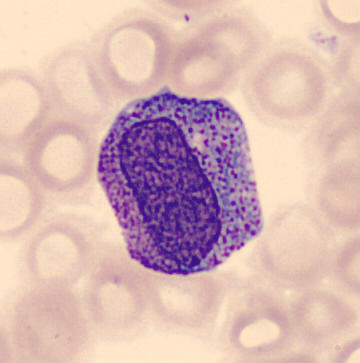Impression → promyelocyte. Preparation: Peripheral blood smear. CellaVision DM96.